Bone marrow smear; 40× objective, oil immersion
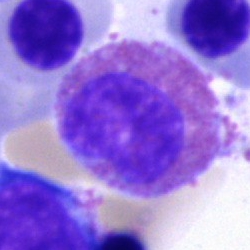
Cell — eosinophil.